Bone marrow aspirate smear; 40× oil immersion; field centered on one cell — 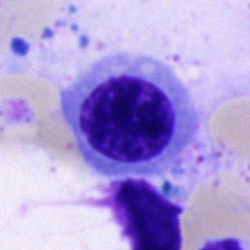This is a nucleated red cell.